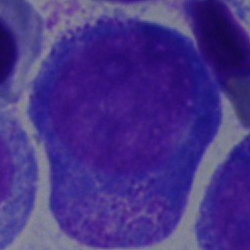
A promyelocyte.